Bone marrow smear — 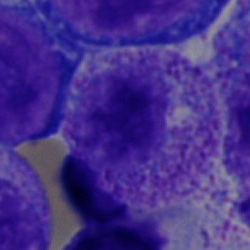 Q: Which cell type is shown here?
A: Myelocyte.